40× objective, oil immersion; bone marrow smear; Pappenheim-stained.
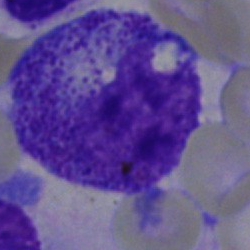

The cell type is promyelocyte.